Bone marrow aspirate smear: 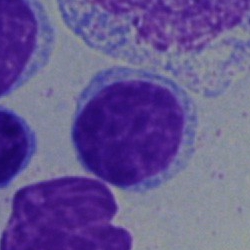

Lymphocyte.